Bone marrow aspirate smear — 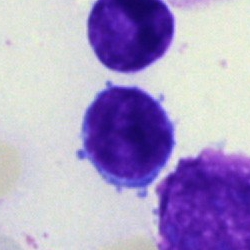Q: What is the morphological classification of this cell?
A: This is a lymphocyte.